40× oil immersion · bone marrow smear:
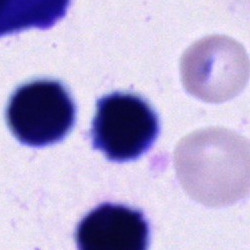 Specimen: bone marrow smear.
Classification: unidentifiable cell.